Bone marrow smear · 40× objective, oil immersion.
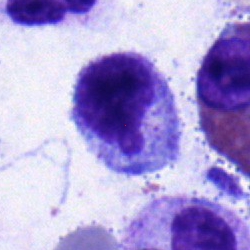 This is a myelocyte.